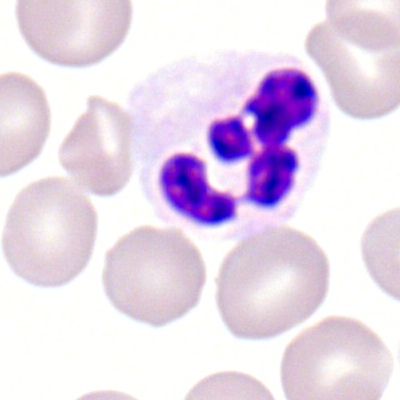Q: What is the morphological classification of this cell?
A: A neutrophil (segmented).